250 by 250 pixels · brightfield, 40× oil-immersion objective · bone marrow smear — 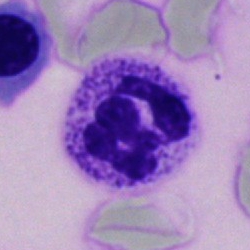

Specimen: bone marrow smear.
Cell: polymorphonuclear neutrophil.
Lineage: myeloid.